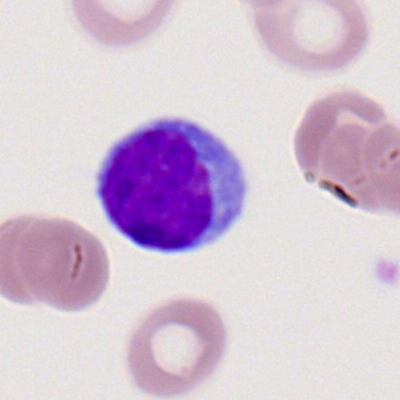
A lymphocyte on a peripheral blood smear.